Bone marrow aspirate smear.
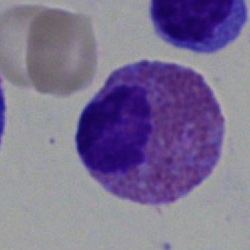 Q: Identify the cell.
A: An eosinophil.